Bone marrow smear.
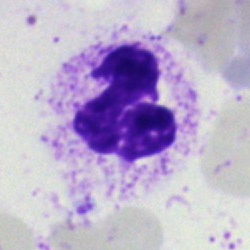
A polymorphonuclear neutrophil.